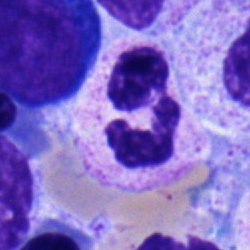
Cell type: segmented neutrophil.